40× objective, oil immersion; bone marrow aspirate smear.
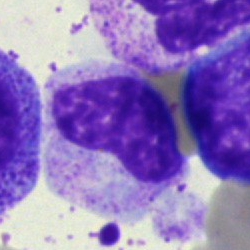 Showing a metamyelocyte.